Bone marrow aspirate smear
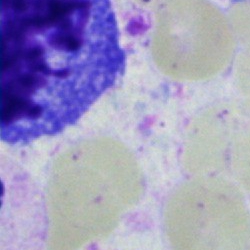An artifact.